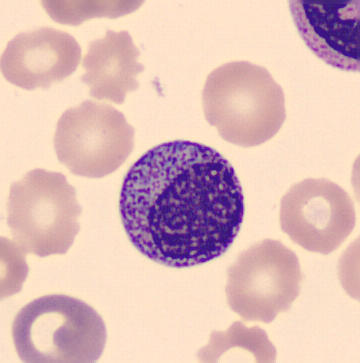 Q: Identify the cell.
A: This is a myelocyte. Image: Peripheral blood film.